Bone marrow smear; cropped around one cell — 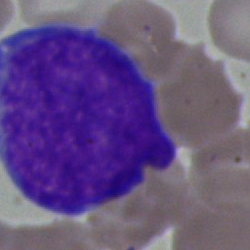Showing a blast cell.